Brightfield microscopy, 40× oil immersion; bone marrow smear; May-Grünwald-Giemsa/Pappenheim stain — 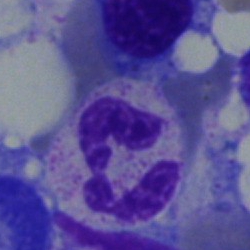
Classification: polymorphonuclear neutrophil.